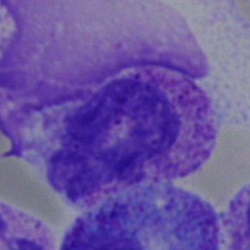
A polymorphonuclear neutrophil on a bone marrow smear.